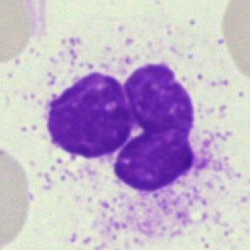
Specimen: bone marrow aspirate smear.
Morphological class: unidentifiable cell.